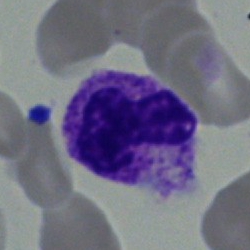 Morphological class: segmented neutrophil.